Bone marrow aspirate smear. Brightfield microscopy, 40× oil immersion.
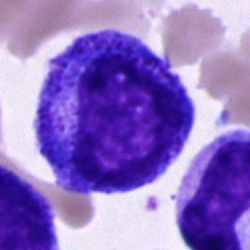Morphology — promyelocyte.